Brightfield, 40× oil-immersion objective; bone marrow aspirate smear.
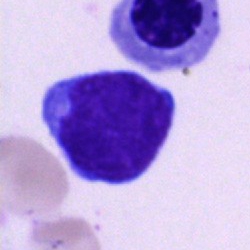

A lymphocyte.